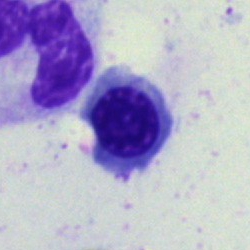{"cell_type": "nucleated red cell", "lineage": "erythroid"}